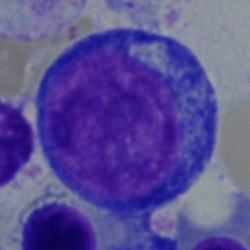

Q: What is the morphological classification of this cell?
A: This is a proerythroblast.